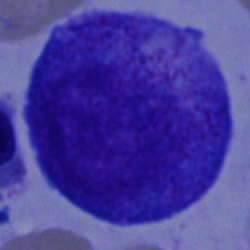

Morphology — promyelocyte.